Peripheral blood film:
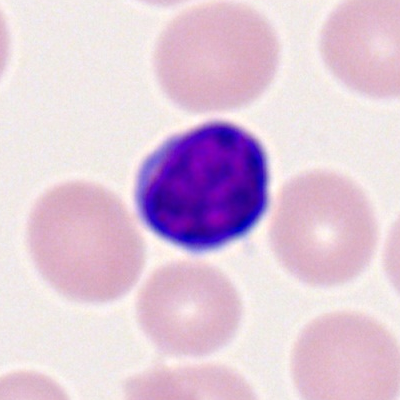 Showing a lymphocyte.